MGG-stained. Bone marrow smear
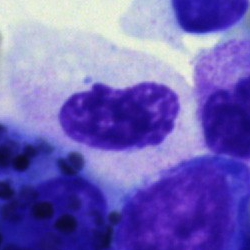
Morphology consistent with an artifact.